Bone marrow smear · cropped around one cell · 40× objective, oil immersion:
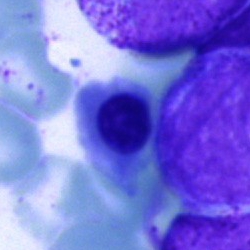

The cell shown is a normoblast.